Bone marrow smear — 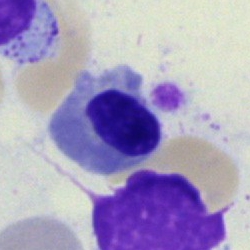

The morphological class is normoblast.